Bone marrow aspirate smear — 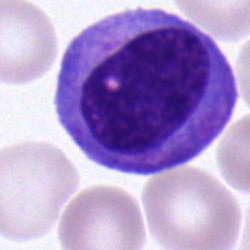

Q: What type of cell is this?
A: Monocyte.